Bone marrow smear — 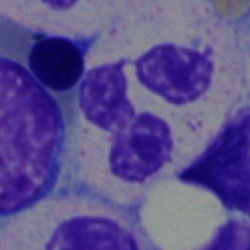 This is a neutrophil (segmented).